250×250; cell of interest centered in the field; bone marrow smear:
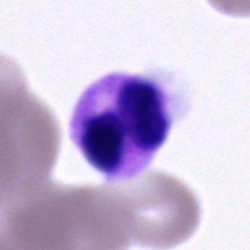

Q: What is shown here?
A: Polymorphonuclear neutrophil.